Peripheral blood smear
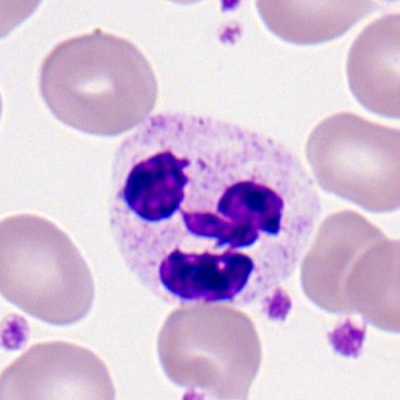

Cell type — neutrophil (segmented).